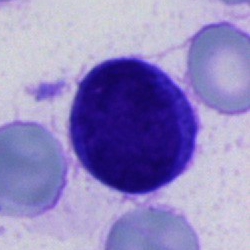

Morphology → unidentifiable cell.